Bone marrow smear: 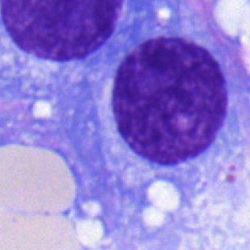
Showing a plasmacyte.